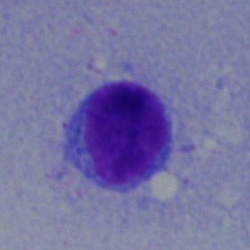

The classification is lymphocyte.